Bone marrow aspirate smear · image size 250×250
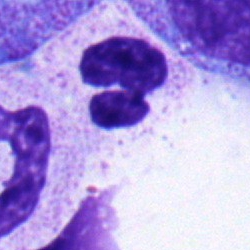
Cell type = segmented neutrophil.